Bone marrow aspirate smear.
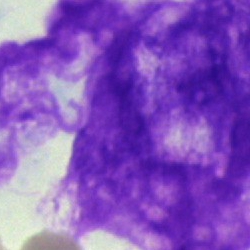 This is an artifact.